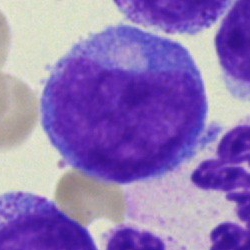

Morphological class — blast.